Bone marrow smear — 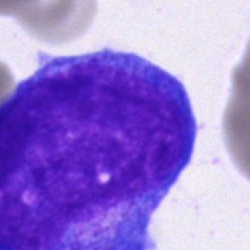

Q: What type of cell is this?
A: It is a blast.